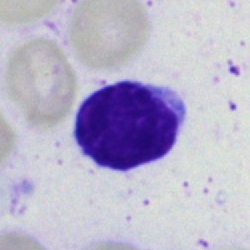Lymphocyte.